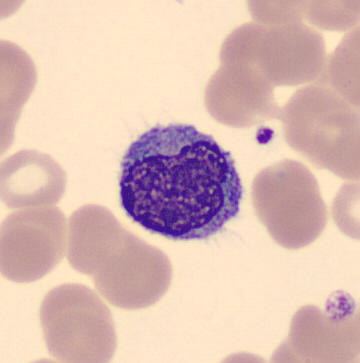
Cell type: monocyte.